Image size 400×400 · peripheral blood smear — 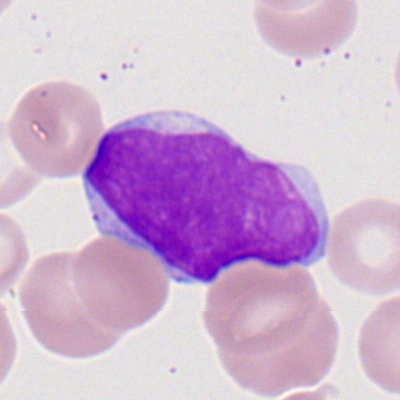

Specimen: peripheral blood smear.
Cell type: myeloid blast.
Lineage: myeloid.